Bone marrow aspirate smear; single-cell crop
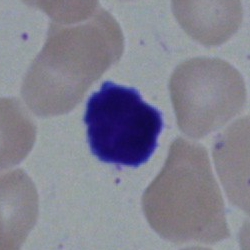 A lymphocyte.